Bone marrow aspirate smear. 250×250.
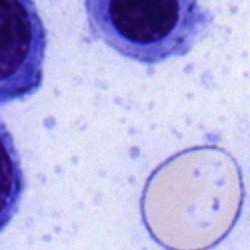Impression → nucleated red cell.